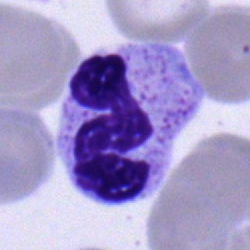

The classification is segmented neutrophil.